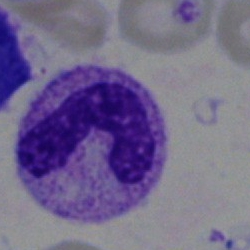

Cell at the center identified as a neutrophil (segmented).